250 by 250 pixels. Bone marrow aspirate smear. Field centered on one cell: 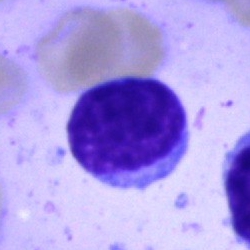
Q: What cell is this?
A: Lymphocyte.